Bone marrow smear:
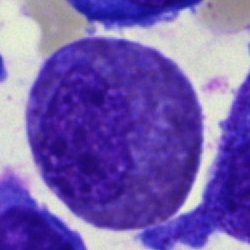Basophilic granulocyte.